Bone marrow smear:
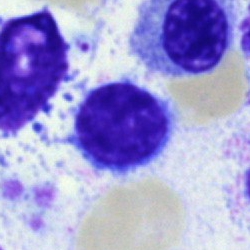 Q: What cell is this?
A: It is a lymphocyte.